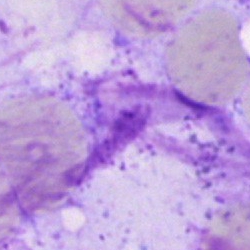Q: What is shown here?
A: An artifact.